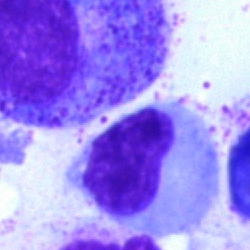Q: What cell is this?
A: A band neutrophil.